Bone marrow smear:
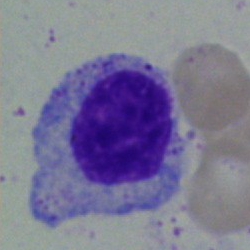 {"cell_type": "myelocyte", "lineage": "myeloid"}